Bone marrow aspirate smear:
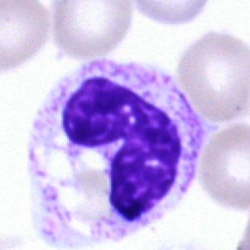Q: Which cell type is shown here?
A: This is a polymorphonuclear neutrophil.